Bone marrow smear: 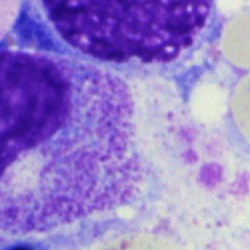 {"cell_type": "artefact"}